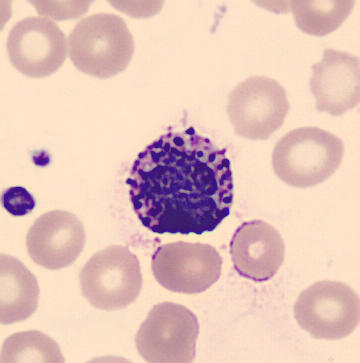
Field centered on one cell. Peripheral blood film. Q: Which cell type is shown here?
A: It is a basophil.